Bone marrow aspirate smear; image size 250×250; Pappenheim-stained: 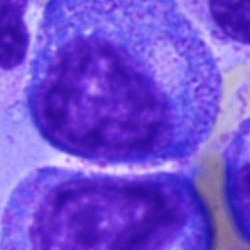
Q: Which cell type is shown here?
A: This is a progranulocyte.